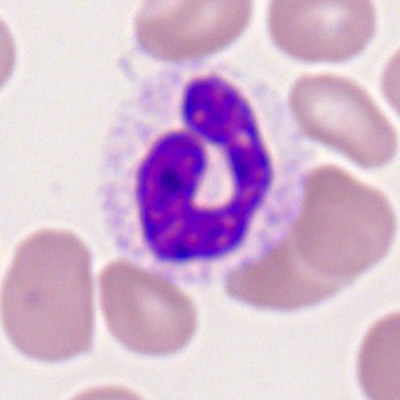

Cell: neutrophil (band).